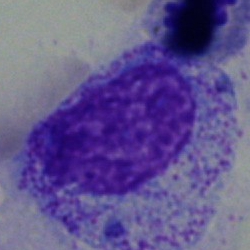

Q: Which cell type is shown here?
A: It is a myelocyte.